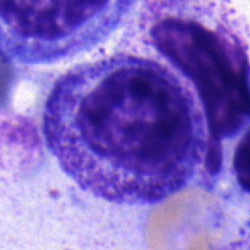

Single-cell crop from a bone marrow smear: myelocyte.